Cell of interest centered in the field. Bone marrow aspirate smear.
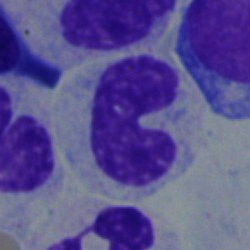 Q: What is the morphological classification of this cell?
A: Stab cell.